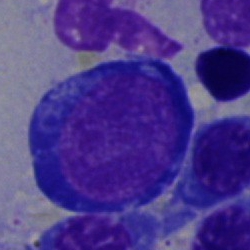 Q: Which cell type is shown here?
A: Pronormoblast.